Peripheral blood film
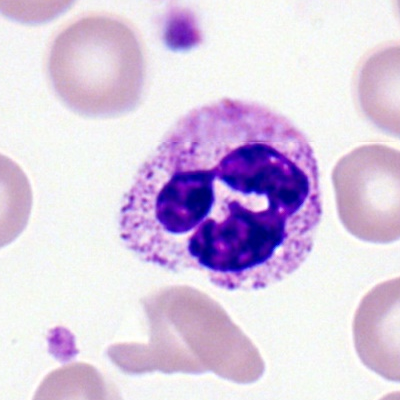
Q: What cell is this?
A: This is a neutrophil (segmented).